May-Grünwald-Giemsa/Pappenheim stain · 40× objective, oil immersion · bone marrow aspirate smear
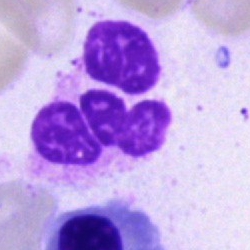Q: What cell is this?
A: Neutrophil (segmented).